Bone marrow aspirate smear — 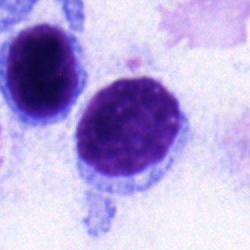
Showing a lymphocyte.